Bone marrow smear: 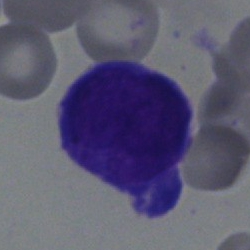Specimen: bone marrow smear.
Morphological class: blast cell.